Bone marrow aspirate smear
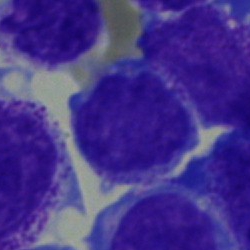Impression → blast cell.